Peripheral blood smear. Image size 400×400.
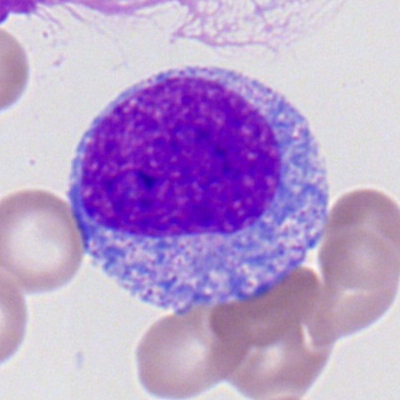Morphology consistent with a promyelocyte.